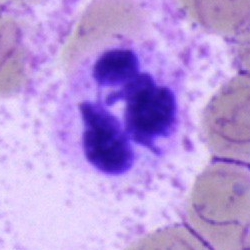

Cell at the center identified as a segmented neutrophil.